Bone marrow smear · 250×250 px
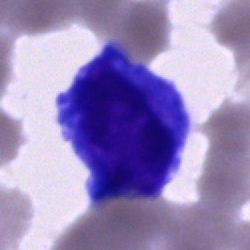

Specimen: bone marrow smear.
Cell type: blast.